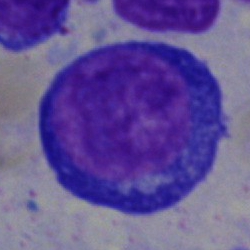
Morphology consistent with a pronormoblast.